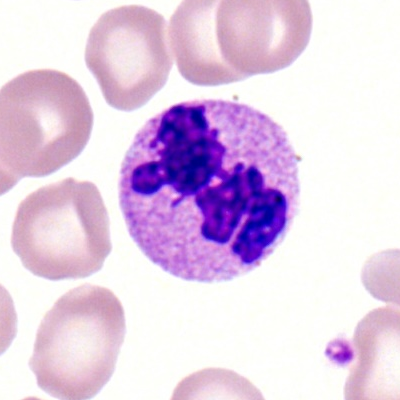

Peripheral blood film, cell at the center — segmented neutrophil.